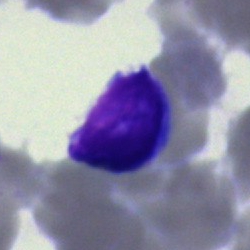
Morphology consistent with a lymphocyte.